Bone marrow smear:
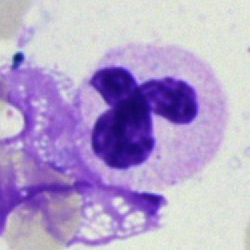

This is a segmented neutrophil.